Field centered on one cell. MGG-stained. Bone marrow smear: 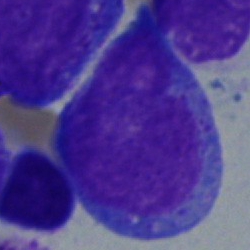 Q: Identify the cell.
A: This is a blast.